Peripheral blood film: 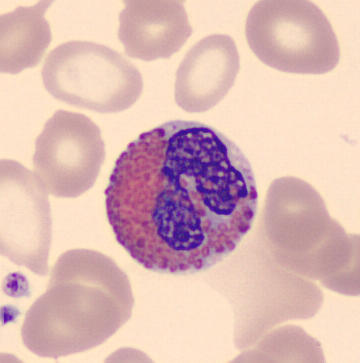Q: Identify the cell.
A: It is an eosinophil.